Bone marrow smear.
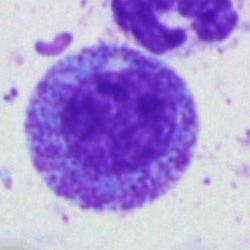

Cell = myelocyte.